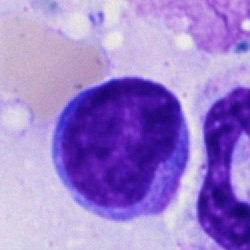
The cell is blast.